Cell of interest centered in the field · peripheral blood smear: 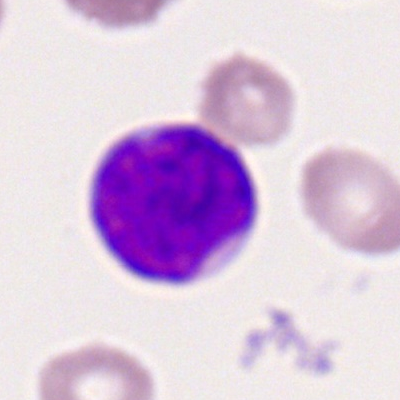

Cell type: myeloblast.